May-Grünwald-Giemsa stain; image size 250×250; bone marrow smear:
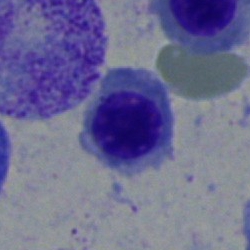 {"cell_type": "erythroblast", "lineage": "erythroid"}